Bone marrow smear: 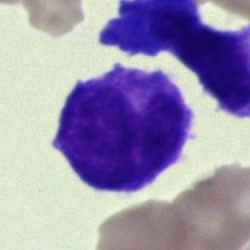Q: What cell is this?
A: This is a blast cell.